Bone marrow smear
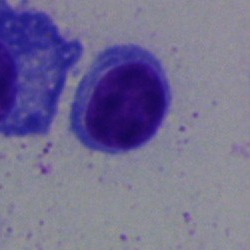
Q: Identify the cell.
A: It is a lymphocyte.